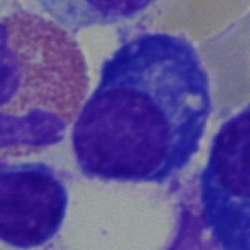
Bone marrow aspirate smear, cell at the center — plasma cell.